Bone marrow smear.
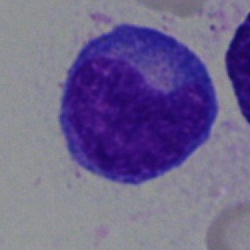Specimen: bone marrow smear.
Cell: monocyte.